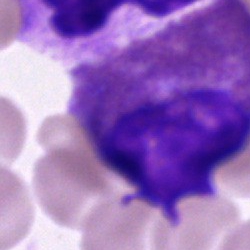

Specimen: bone marrow smear.
Morphological class: eosinophilic granulocyte.